Bone marrow smear · cropped around one cell · 250 by 250 pixels: 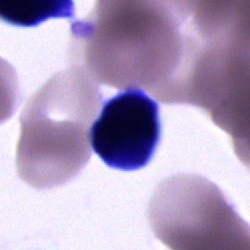

Morphology → unidentifiable cell.